Bone marrow smear; image size 250×250.
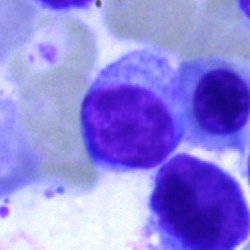 Specimen: bone marrow smear.
Classification: lymphocyte.
Lineage: lymphoid.